Bone marrow smear.
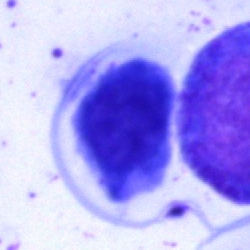

Q: What is the morphological classification of this cell?
A: Unidentifiable cell.